Bone marrow aspirate smear: 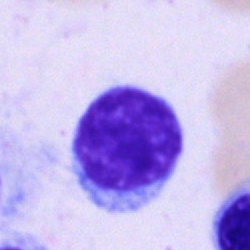
Classification = lymphocyte.